MGG-stained · 250×250 · bone marrow aspirate smear: 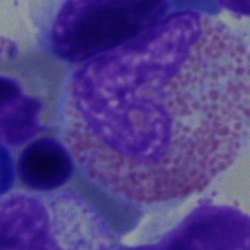 Cell at the center identified as an eosinophilic granulocyte.